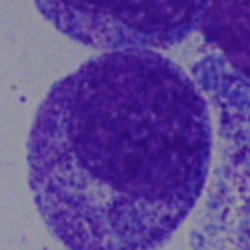

Morphology → promyelocyte.